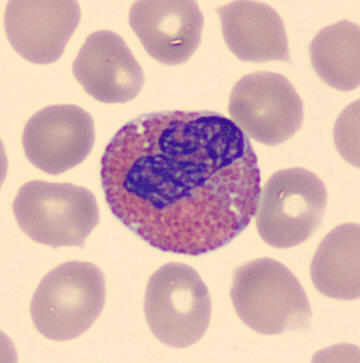
Cropped around one cell. Peripheral blood film. May Grünwald-Giemsa stain.

Showing an eosinophil.